Bone marrow smear: 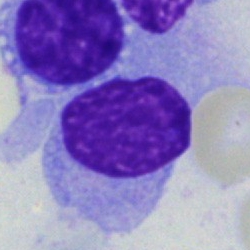The cell shown is a lymphocyte.